Bone marrow aspirate smear
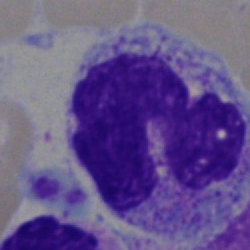 The cell type is neutrophil (band).